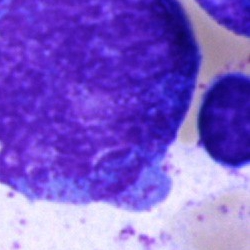 Q: What is shown here?
A: It is a promyelocyte.